Bone marrow aspirate smear: 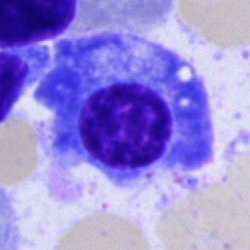 Specimen: bone marrow smear.
Cell: plasma cell.